Bone marrow aspirate smear. 250×250 px. May-Grünwald-Giemsa/Pappenheim stain — 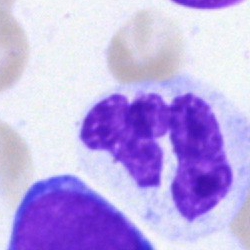The cell type is polymorphonuclear neutrophil.